Bone marrow aspirate smear:
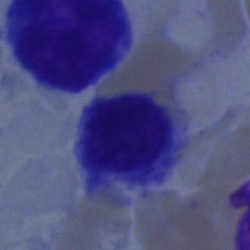
This is a normoblast.